Bone marrow aspirate smear: 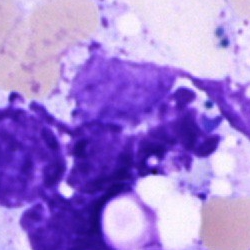 This is an artefact.